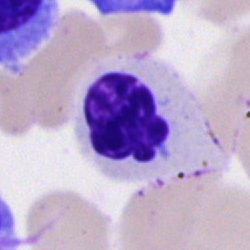Q: Which cell type is shown here?
A: This is an erythroblast.